Peripheral blood smear: 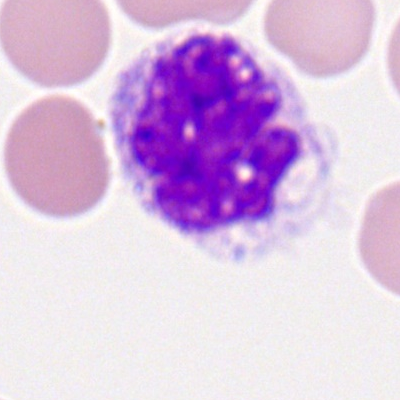
A monocyte.